Peripheral blood smear; 100× oil immersion, 14.14 px/µm: 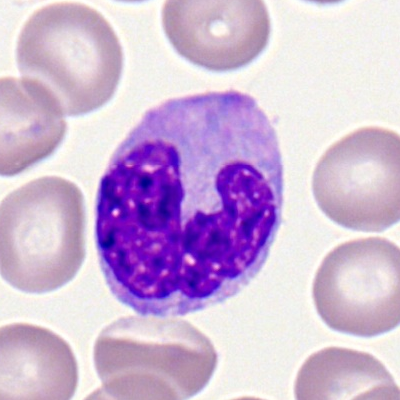
Classification = monocyte.